Single-cell crop; bone marrow aspirate smear:
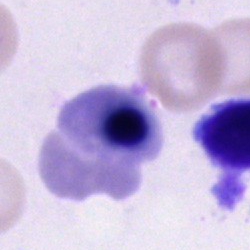 An erythroblast.